Bone marrow aspirate smear; 250×250: 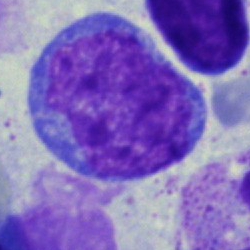 Q: Which cell type is shown here?
A: A monocyte.